Bone marrow smear.
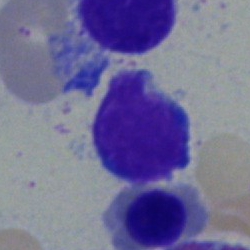The cell shown is a lymphocyte.